Peripheral blood smear — 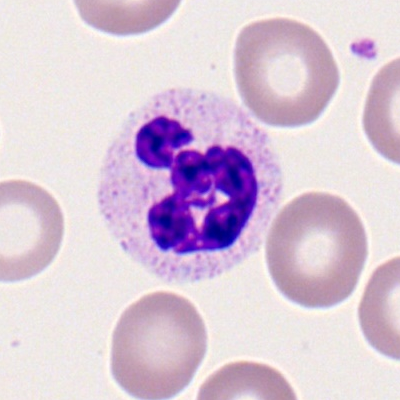
{"cell_type": "neutrophil (segmented)"}